Image size 250×250. May-Grünwald-Giemsa stain. Bone marrow aspirate smear.
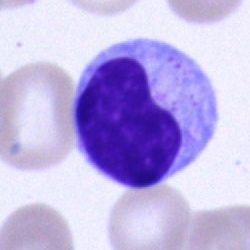 Cell type = lymphocyte.